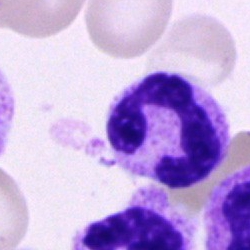Specimen: bone marrow aspirate smear.
Cell: neutrophil (segmented).